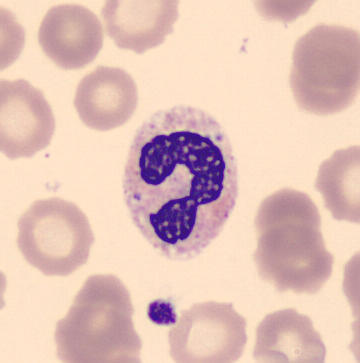

Q: What is the morphological classification of this cell?
A: This is a polymorphonuclear neutrophil. Preparation: Peripheral blood film. Automated cell imaging (CellaVision DM96).